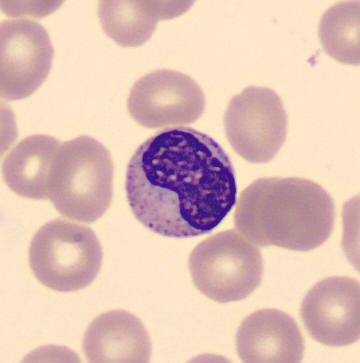Preparation: Peripheral blood smear.
The cell shown is a metamyelocyte.